Brightfield microscopy, 40× oil immersion. Bone marrow aspirate smear.
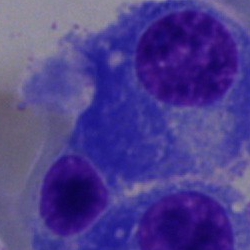
A plasma cell.